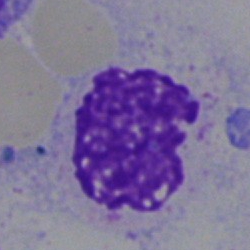
{"cell_type": "artifact"}